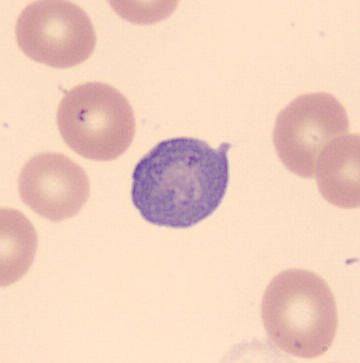
A platelet on a peripheral blood smear.